Bone marrow smear.
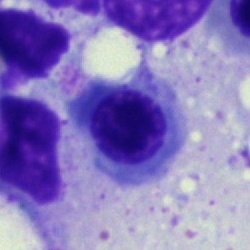

Cell type = nucleated red blood cell.